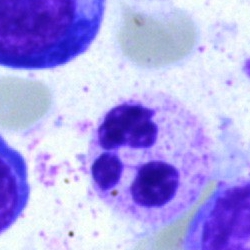 Impression → segmented neutrophil.